Bone marrow aspirate smear.
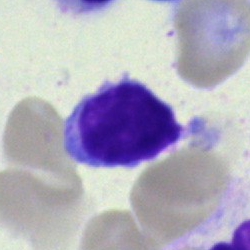
Morphology — lymphocyte.